Cell of interest centered in the field; bone marrow smear; May-Grünwald-Giemsa stain.
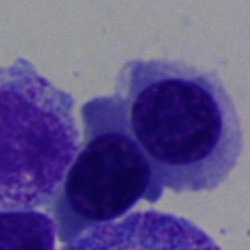

Morphology — nucleated red blood cell.